Bone marrow aspirate smear.
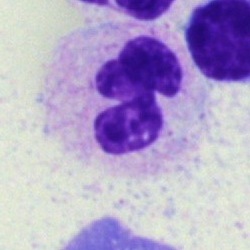

{"cell_type": "segmented neutrophil", "lineage": "myeloid"}